Single-cell crop; brightfield microscopy, 40× oil immersion; bone marrow aspirate smear — 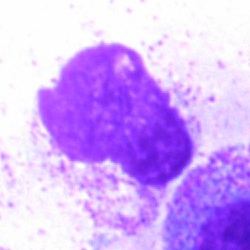 Cell at the center identified as an artefact.